Bone marrow aspirate smear.
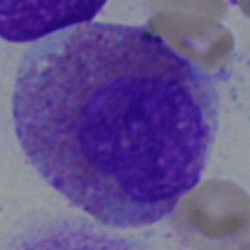
This is an eosinophilic granulocyte.